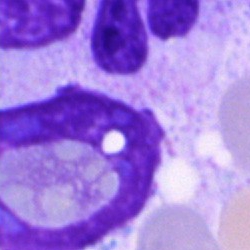Q: What is shown here?
A: An artifact.